Bone marrow aspirate smear:
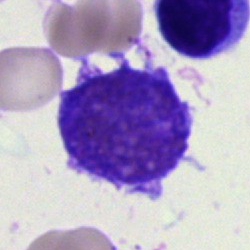 The cell shown is an artifact.